Brightfield, 40× oil-immersion objective. Bone marrow smear.
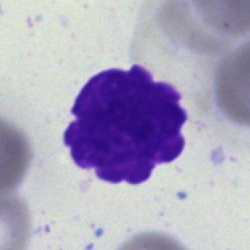
Q: What is shown here?
A: Artefact.